Peripheral blood smear · field centered on one cell: 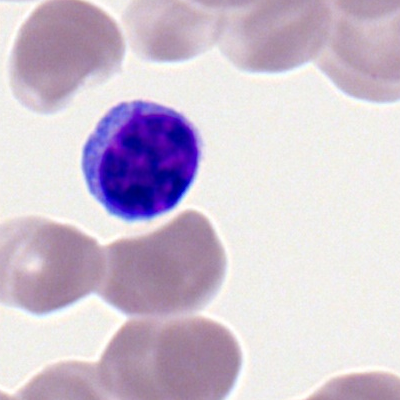 Cell: typical lymphocyte.